Peripheral blood film.
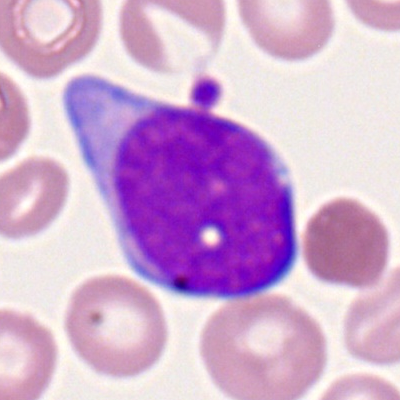
Specimen: peripheral blood smear.
Morphological class: myeloid blast.
Lineage: myeloid.